Cropped around one cell; 100× objective, oil immersion; peripheral blood film: 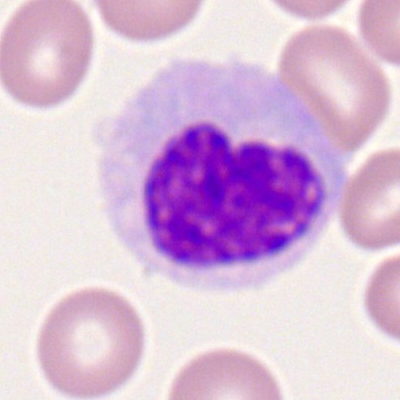 Q: What cell is this?
A: Monocyte.